Bone marrow smear. Brightfield, 40× oil-immersion objective — 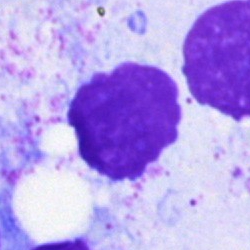Morphology consistent with an artifact.